Bone marrow aspirate smear:
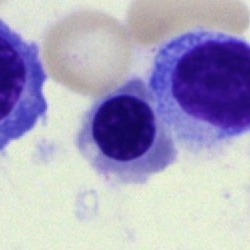 This is an erythroblast.